Peripheral blood film: 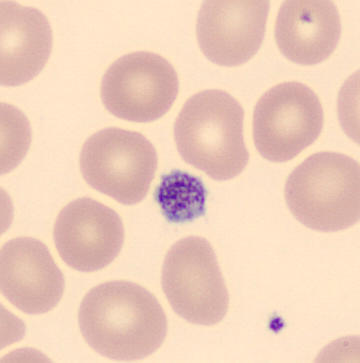

Platelet (thrombocyte).